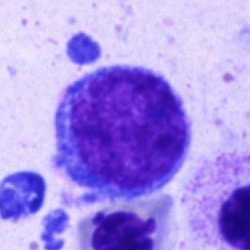

Blast.